Bone marrow aspirate smear:
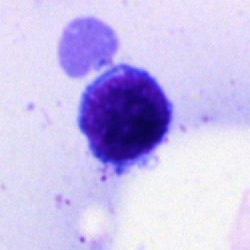
Impression → lymphocyte.